Peripheral blood smear — 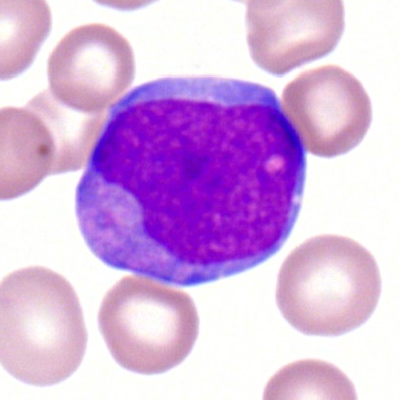 Morphology consistent with a myeloblast.